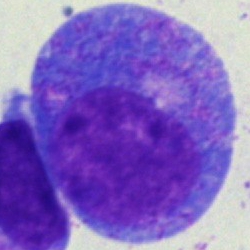

Cell = promyelocyte.